May-Grünwald-Giemsa stain. Bone marrow smear
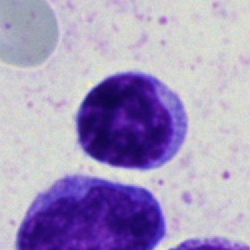 Specimen: bone marrow aspirate smear.
Morphological class: lymphocyte.
Lineage: lymphoid.